Bone marrow smear: 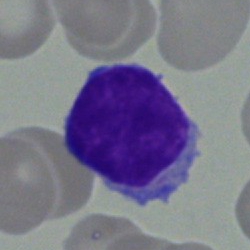

Impression — lymphocyte.